Bone marrow aspirate smear. Cropped around one cell: 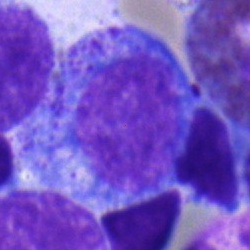 Morphology — progranulocyte.